Bone marrow aspirate smear. Image size 250×250
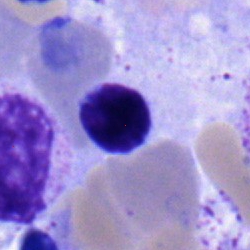{"cell_type": "normoblast"}